Bone marrow smear.
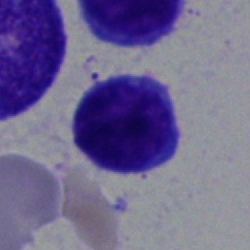The cell shown is a lymphocyte.